Bone marrow aspirate smear: 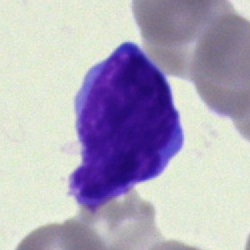 A blast.